Bone marrow aspirate smear
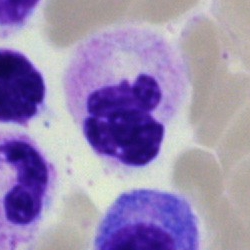This is a neutrophil (segmented).